250×250 px · bone marrow aspirate smear.
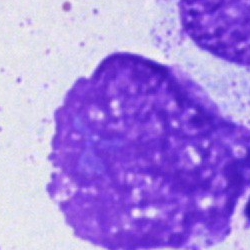

Artefact.